MGG-stained · bone marrow smear — 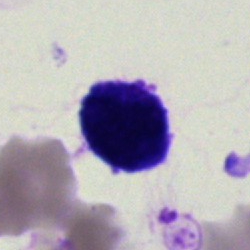

Morphology consistent with an artefact.